250 by 250 pixels. May-Grünwald-Giemsa/Pappenheim stain. Bone marrow smear — 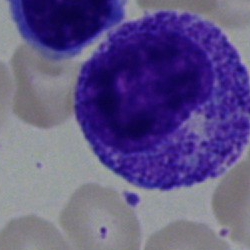Specimen: bone marrow aspirate smear.
Morphological class: metamyelocyte.
Lineage: myeloid.